Bone marrow aspirate smear; 250 by 250 pixels
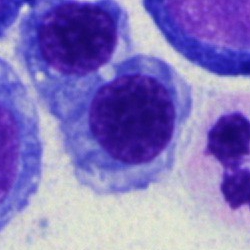
Cell type — normoblast.